Bone marrow smear: 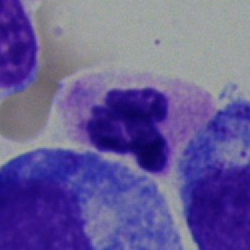

Q: What is the morphological classification of this cell?
A: A segmented neutrophil.